Cell of interest centered in the field · bone marrow aspirate smear
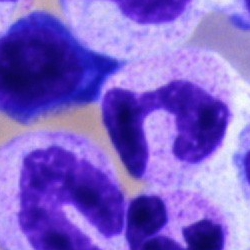

Morphology → neutrophil (segmented).